Bone marrow aspirate smear.
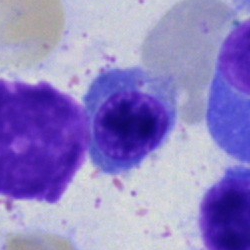 Classification: nucleated red blood cell.